Bone marrow aspirate smear · field centered on one cell
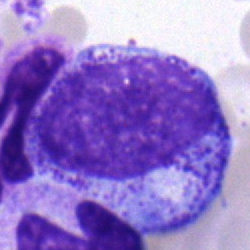
The morphological class is progranulocyte.